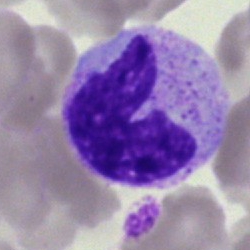
Morphology consistent with a neutrophil (band).